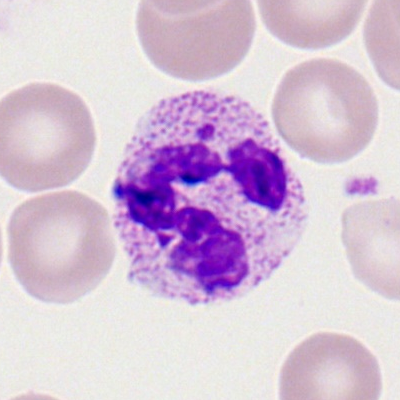 The morphological class is neutrophil (segmented).